Peripheral blood film:
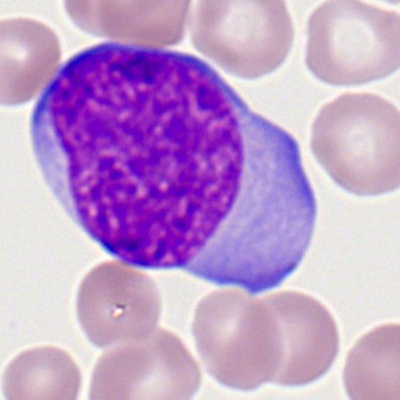
Q: What cell is this?
A: A myeloid blast.